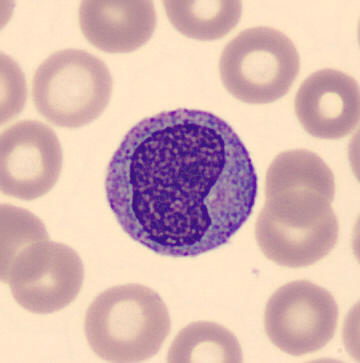

Q: Identify the cell.
A: It is a monocyte. Acquisition: MGG-stained. Peripheral blood film. CellaVision DM96.